Bone marrow smear; 40× oil immersion.
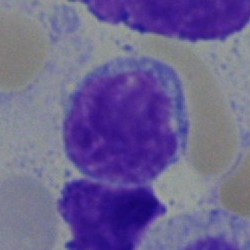

Morphology consistent with a lymphocyte.